Bone marrow smear: 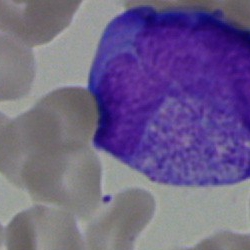
Q: What type of cell is this?
A: It is a blast cell.